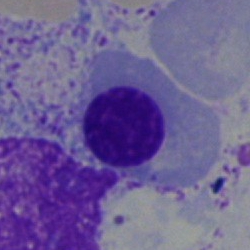

Q: What is shown here?
A: Erythroblast.